Bone marrow smear — 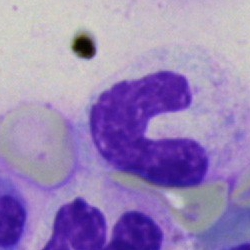Q: What is the morphological classification of this cell?
A: A band-form neutrophil.